Romanowsky-type stain. Peripheral blood film
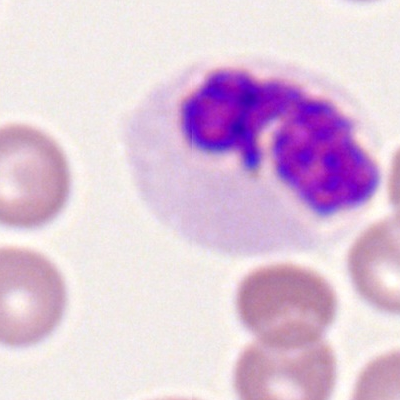 Cell = segmented neutrophil.